Bone marrow smear — 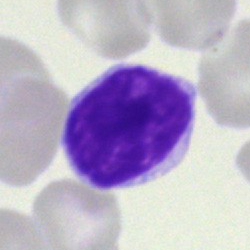This is a lymphocyte.